Bone marrow smear · 40× objective, oil immersion: 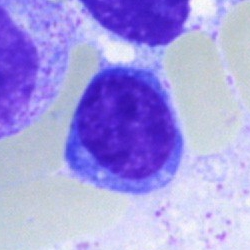
Morphological class — lymphocyte.